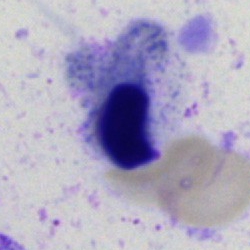
{"cell_type": "nucleated red cell"}